Bone marrow aspirate smear · MGG-stained: 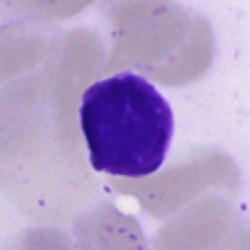Cell: artefact.